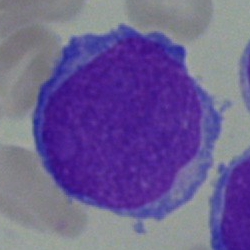
Q: Identify the cell.
A: This is a blast.